Bone marrow aspirate smear: 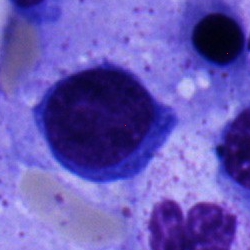

Morphology consistent with an erythroblast.